Bone marrow smear · 250×250 px · single-cell crop: 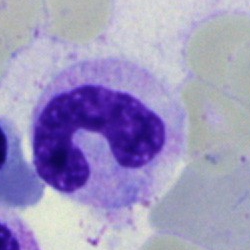
The cell is band-form neutrophil.